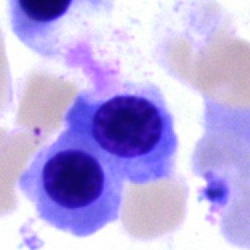
Nucleated red cell.